Bone marrow smear; 250×250 px; brightfield, 40× oil-immersion objective: 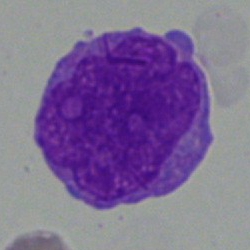 Q: What is the morphological classification of this cell?
A: Blast.